Peripheral blood smear:
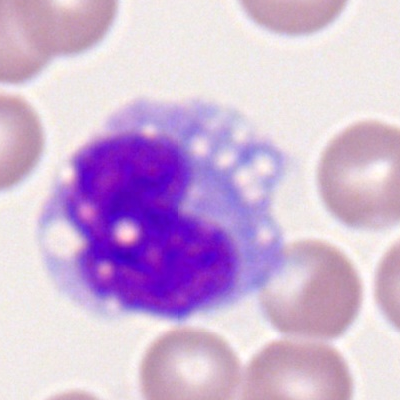
Cell at the center identified as a monocyte.